Bone marrow smear; May-Grünwald-Giemsa stain
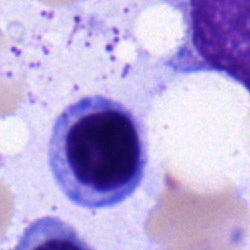 Cell type: nucleated red cell.